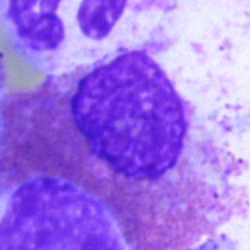

Q: Which cell type is shown here?
A: This is an eosinophil.